250×250 px · brightfield, 40× oil-immersion objective · bone marrow smear:
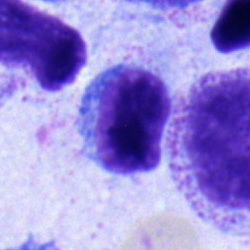Classification — lymphocyte.